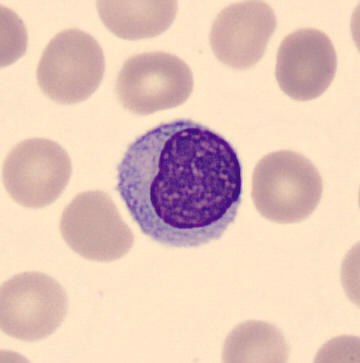
Image: Peripheral blood smear.
Impression → lymphocyte.